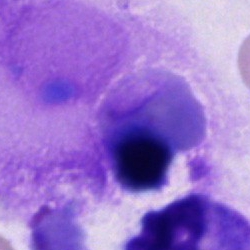
The classification is artefact.